Peripheral blood film
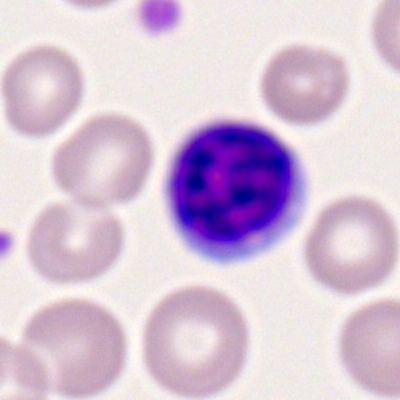
Cell — lymphocyte.